Cell of interest centered in the field; peripheral blood smear
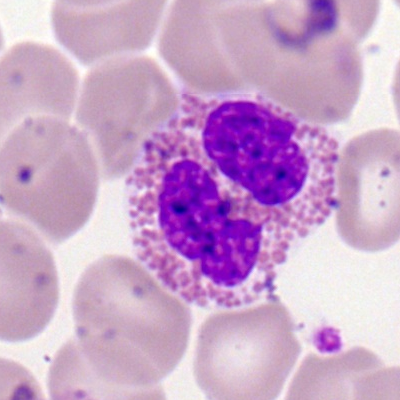

Specimen: peripheral blood smear.
Morphological class: polymorphonuclear neutrophil.